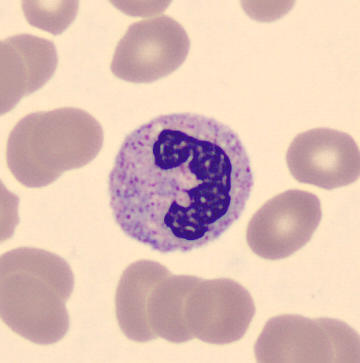 Peripheral blood film. Cell type — stab cell.